Peripheral blood smear:
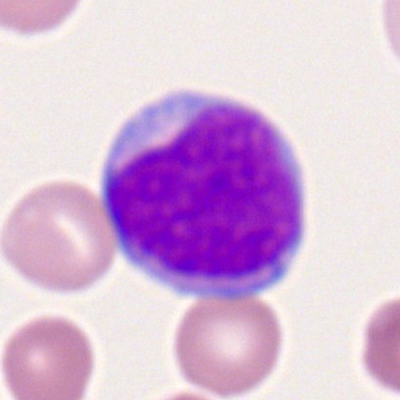 Q: What type of cell is this?
A: It is a myeloid blast.